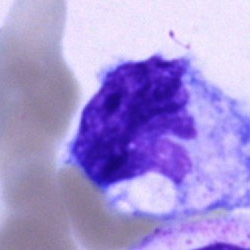 Morphological class: monocyte.